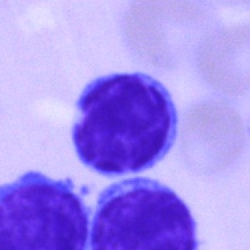
The cell shown is a lymphocyte.